Cell of interest centered in the field · bone marrow smear
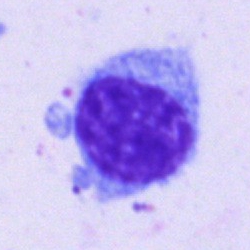The cell shown is a lymphocyte.